Bone marrow aspirate smear — 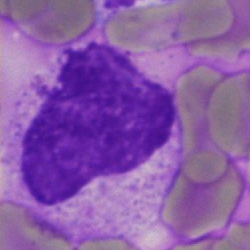

The classification is artefact.